Cropped around one cell · bone marrow smear:
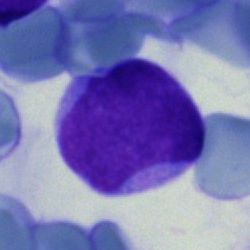 Blast.